Bone marrow aspirate smear: 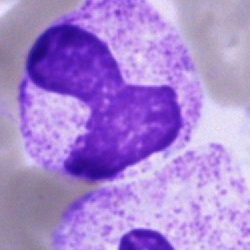
Q: What type of cell is this?
A: It is a band-form neutrophil.